Bone marrow smear.
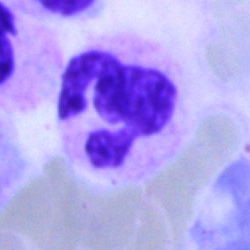 This is a polymorphonuclear neutrophil.